Bone marrow aspirate smear: 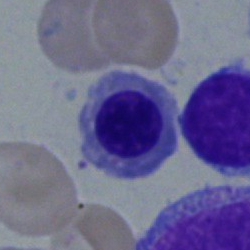Morphological class — nucleated red blood cell.